Bone marrow aspirate smear — 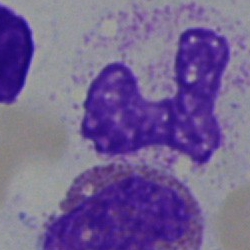Classification = artefact.